Bone marrow aspirate smear · image size 250×250 — 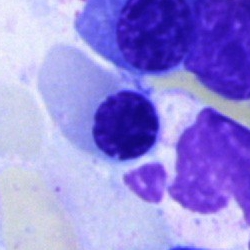

Impression — nucleated red cell.